Cropped around one cell; bone marrow smear.
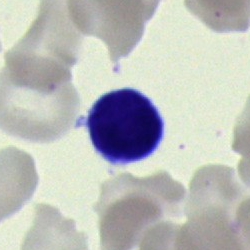{"cell_type": "lymphocyte"}